Bone marrow smear — 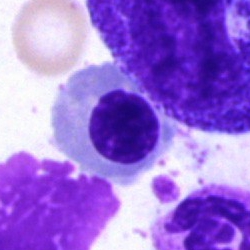

The classification is nucleated red cell.